Bone marrow smear · brightfield, 40× oil-immersion objective
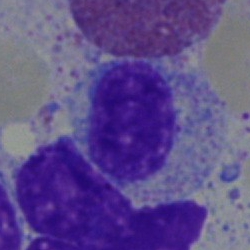 {"cell_type": "myelocyte", "lineage": "myeloid"}